MGG-stained. Single-cell crop. Bone marrow aspirate smear
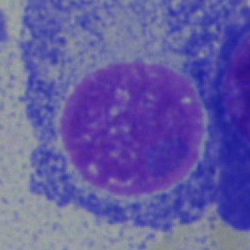

Q: Which cell type is shown here?
A: This is a plasmacyte.